Bone marrow aspirate smear.
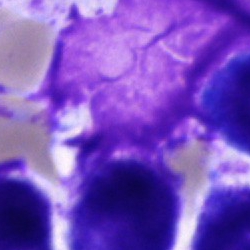Cell at the center identified as an artefact.